Cropped around one cell. Bone marrow smear
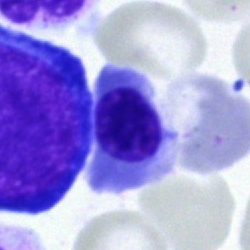
Specimen: bone marrow smear.
Cell: nucleated red blood cell.